250×250; bone marrow smear.
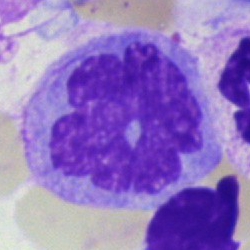 Q: What is the morphological classification of this cell?
A: It is a monocyte.